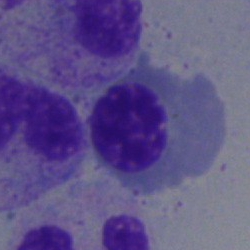
Bone marrow smear showing a nucleated red cell.